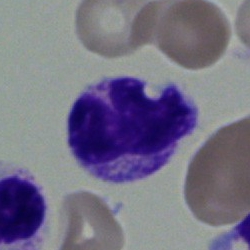
Morphology consistent with a segmented neutrophil.